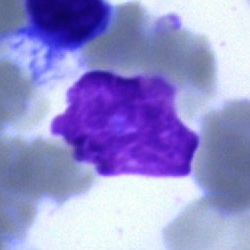

Cell — artefact.